Bone marrow smear; May-Grünwald-Giemsa/Pappenheim stain — 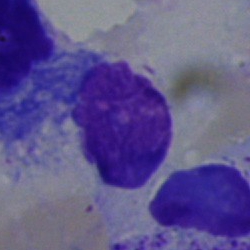

Cell = artefact.